May-Grünwald-Giemsa/Pappenheim stain · bone marrow aspirate smear:
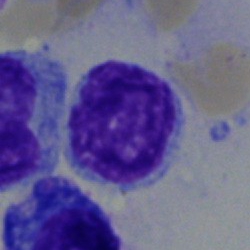
Q: Identify the cell.
A: This is a lymphocyte.